Brightfield microscopy, 40× oil immersion; bone marrow aspirate smear
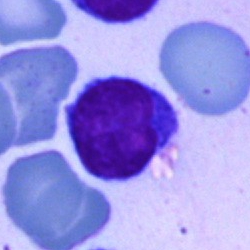Cell type — lymphocyte.